Bone marrow smear.
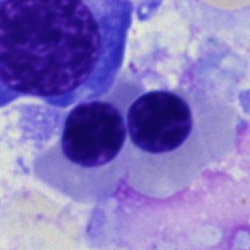 Showing a nucleated red cell.